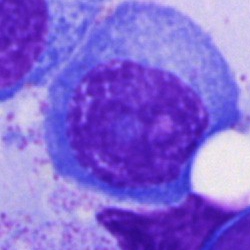Morphology → plasma cell.